Bone marrow aspirate smear · brightfield microscopy, 40× oil immersion.
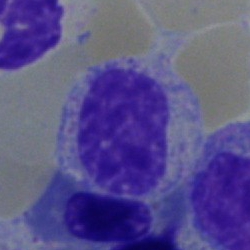
Q: What type of cell is this?
A: A metamyelocyte.